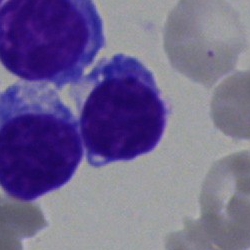 Cell: lymphocyte.